Bone marrow aspirate smear: 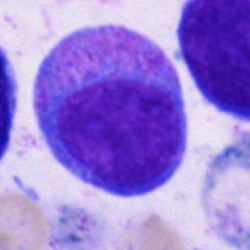 Specimen: bone marrow smear.
Cell type: progranulocyte.
Lineage: myeloid.